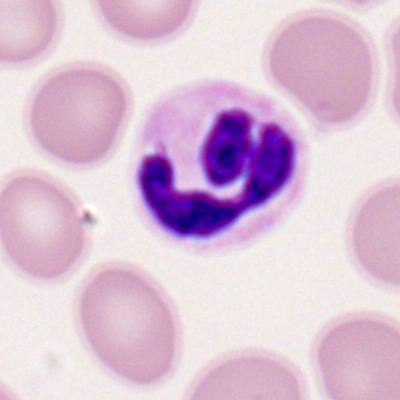

Single-cell crop from a peripheral blood smear: segmented neutrophil.